Bone marrow smear.
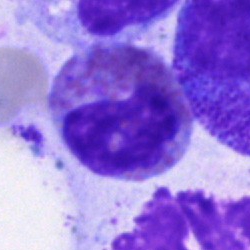 This is an eosinophilic granulocyte.